40× oil immersion; bone marrow smear:
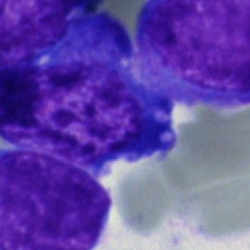
Classification — blast cell.